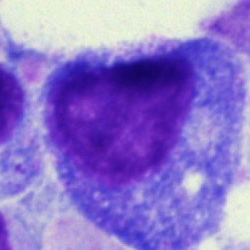

Cell: promyelocyte.